Peripheral blood smear — 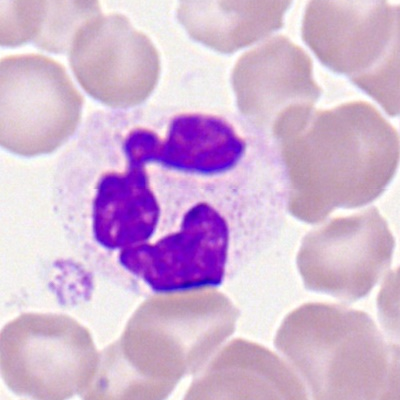

Impression — polymorphonuclear neutrophil.